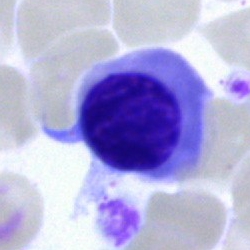

Morphological class = erythroblast.